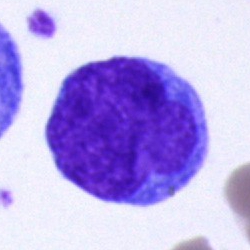Specimen: bone marrow smear.
Classification: blast.